Bone marrow smear · field centered on one cell.
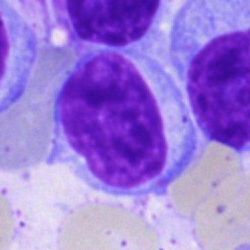Lymphocyte.